May-Grünwald-Giemsa/Pappenheim stain. Bone marrow smear: 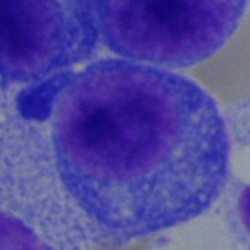
Q: What is the morphological classification of this cell?
A: A plasmacyte.